Bone marrow smear
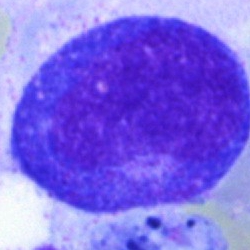

Cell = progranulocyte.